Bone marrow aspirate smear · 40× objective, oil immersion.
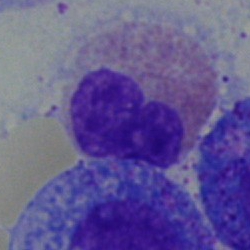
Q: Which cell type is shown here?
A: Eosinophilic granulocyte.